Peripheral blood film
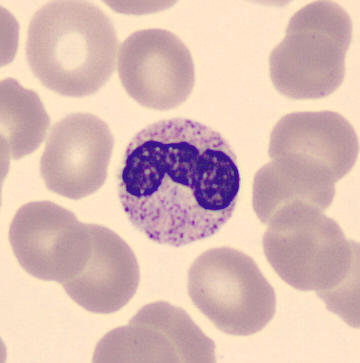
Cell type = neutrophil (band).